Bone marrow smear · 40× objective, oil immersion
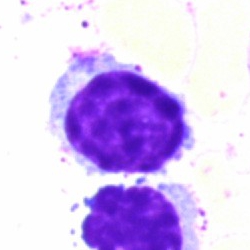 {"cell_type": "lymphocyte"}